Peripheral blood smear; 100× objective, oil immersion:
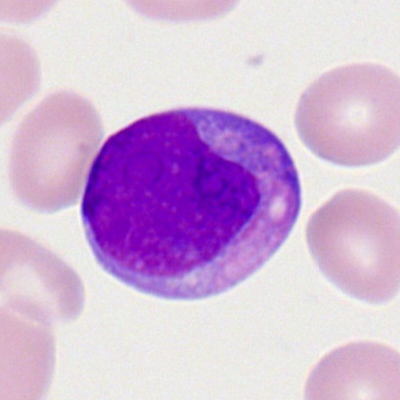 Cell type: myeloblast.